Bone marrow smear · May-Grünwald-Giemsa/Pappenheim stain · 250×250 — 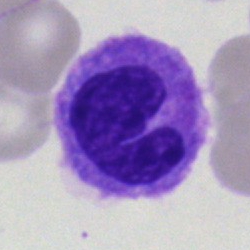
A monocyte.